400×400 px · peripheral blood film · field centered on one cell.
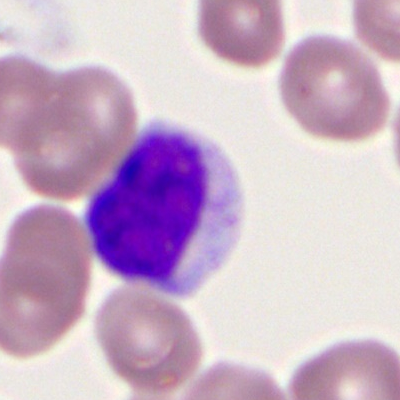Q: What cell is this?
A: This is a typical lymphocyte.